Bone marrow aspirate smear — 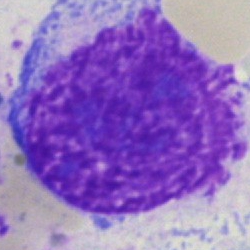
Cell: artefact.